40× objective, oil immersion; Pappenheim-stained; bone marrow smear: 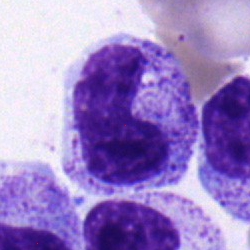

Cell — metamyelocyte.